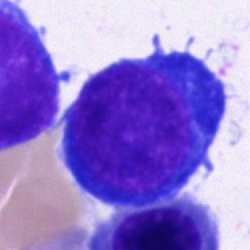 Cell: pronormoblast.